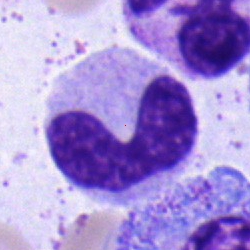
Classification = stab cell.